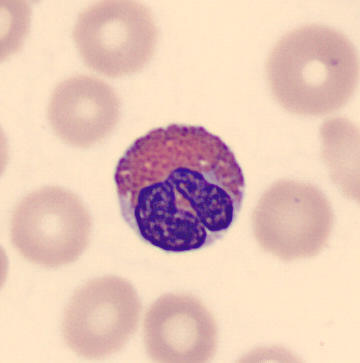The morphological class is eosinophilic granulocyte.
Acquisition: Peripheral blood smear · cropped around one cell.